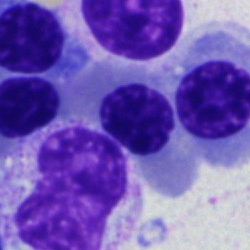
Specimen: bone marrow aspirate smear.
Cell type: erythroblast.